Bone marrow aspirate smear:
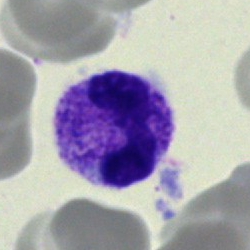Morphological class — neutrophil (segmented).